Bone marrow aspirate smear
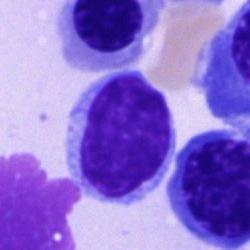
Morphology consistent with a lymphocyte.